Bone marrow smear:
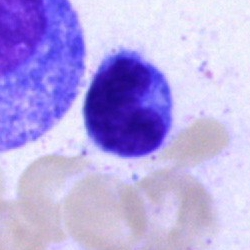
Cell type: lymphocyte.